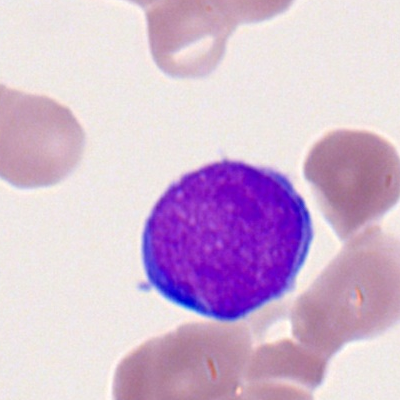
{"cell_type": "myeloblast"}